250×250 · bone marrow smear · May-Grünwald-Giemsa stain:
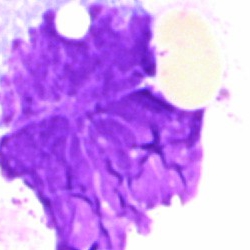 Morphological class = artifact.